Bone marrow smear; brightfield microscopy, 40× oil immersion; 250 by 250 pixels
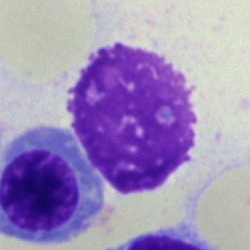 Q: What is shown here?
A: Artefact.